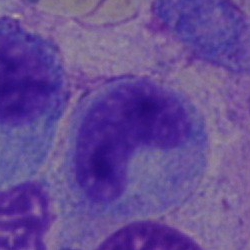Q: What cell is this?
A: This is a neutrophil (band).